Bone marrow aspirate smear:
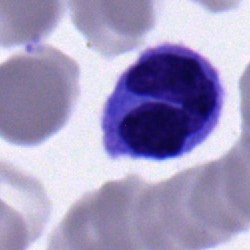 Cell type: monocyte.